Peripheral blood film — 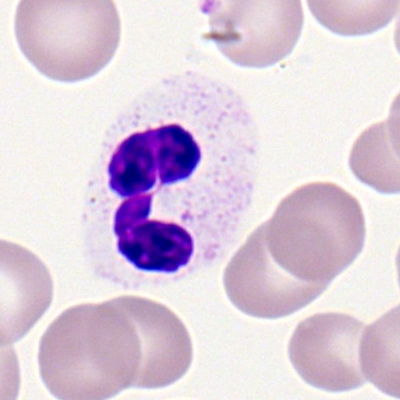This is a segmented neutrophil.